Bone marrow aspirate smear:
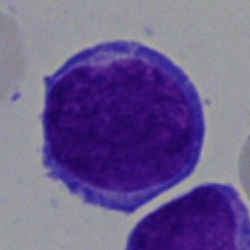
Showing a blast.